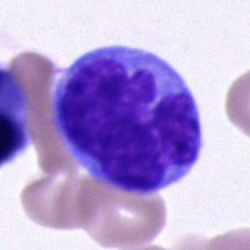 Single-cell crop from a bone marrow smear: monocyte.